Bone marrow aspirate smear: 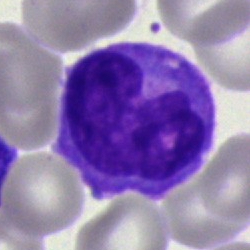Specimen: bone marrow aspirate smear.
Morphological class: monocyte.
Lineage: myeloid.